Bone marrow aspirate smear · MGG-stained · brightfield, 40× oil-immersion objective:
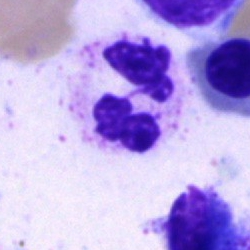Specimen: bone marrow aspirate smear.
Classification: polymorphonuclear neutrophil.